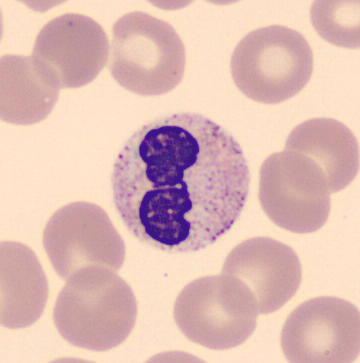
Cell — neutrophil (segmented).

Image: Peripheral blood film.